Bone marrow smear · May-Grünwald-Giemsa stain · 250 by 250 pixels:
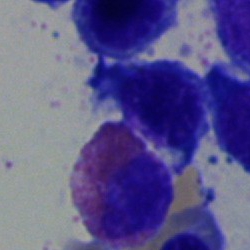
Morphology — eosinophilic granulocyte.